Peripheral blood smear:
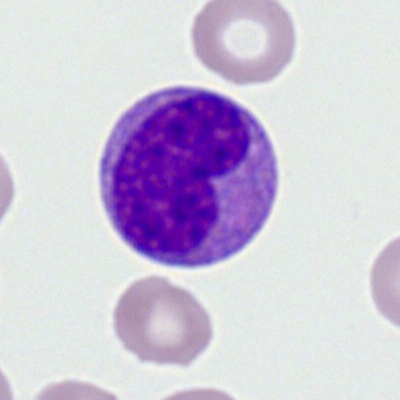
Showing a monocyte.